40× objective, oil immersion · cropped around one cell · bone marrow aspirate smear: 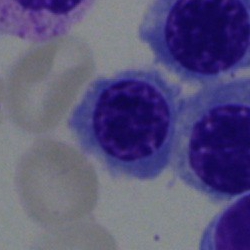

Normoblast.